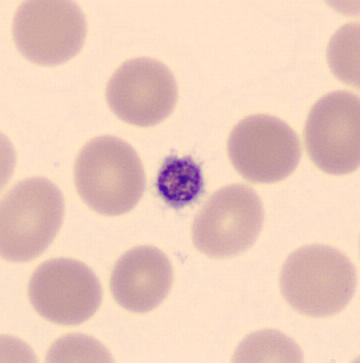

Morphology consistent with a platelet (thrombocyte).